Peripheral blood smear.
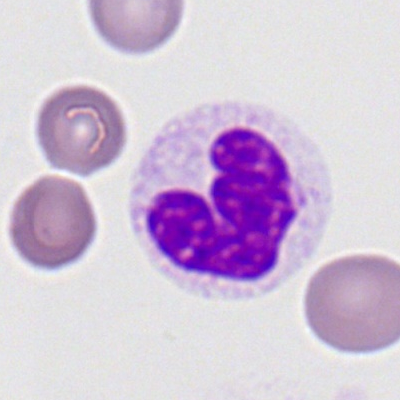
{"cell_type": "segmented neutrophil", "lineage": "myeloid"}